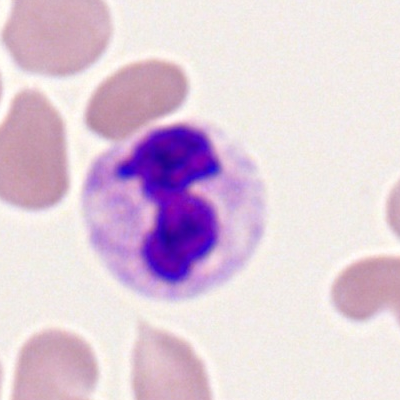
Cell: neutrophil (segmented).